Bone marrow aspirate smear — 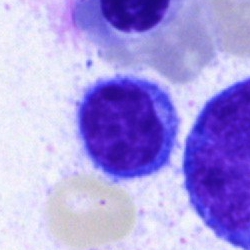
Morphology consistent with a lymphocyte.